250×250. Bone marrow smear: 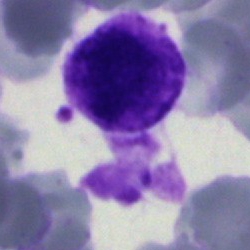
Morphological class = artefact.